Bone marrow aspirate smear — 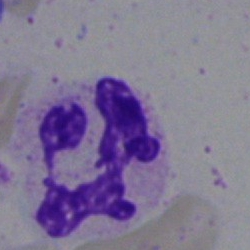
Q: Which cell type is shown here?
A: This is a polymorphonuclear neutrophil.